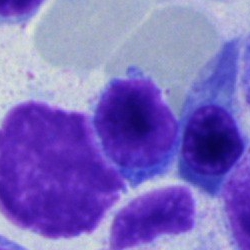
Morphology → lymphocyte.